Bone marrow smear
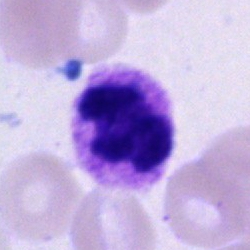 Q: What type of cell is this?
A: A segmented neutrophil.